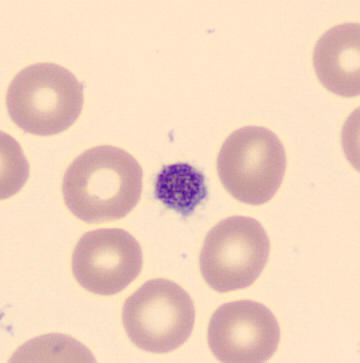

Morphology consistent with a platelet (thrombocyte).

Acquisition: Peripheral blood film.